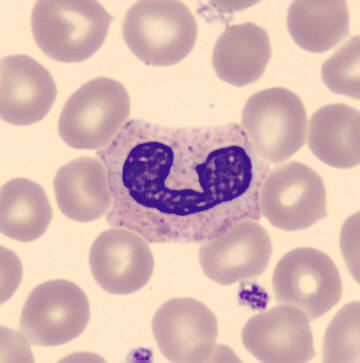 Q: What is the morphological classification of this cell?
A: It is a polymorphonuclear neutrophil.